Bone marrow smear — 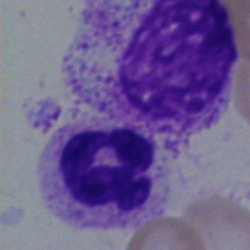
The cell shown is a neutrophil (segmented).